May-Grünwald-Giemsa/Pappenheim stain. Bone marrow smear.
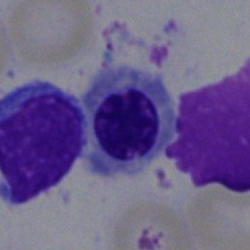 Cell — nucleated red cell.